Bone marrow smear
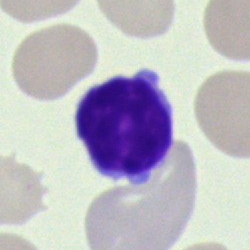Q: What type of cell is this?
A: Lymphocyte.